Bone marrow smear. 40× objective, oil immersion:
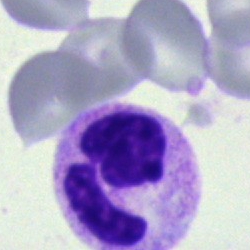
This is a polymorphonuclear neutrophil.